Field centered on one cell. Bone marrow smear:
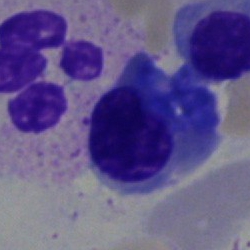
Cell type — erythroblast.